250×250 · bone marrow aspirate smear
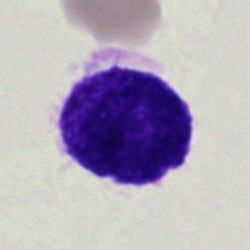 A blast cell.